Bone marrow aspirate smear:
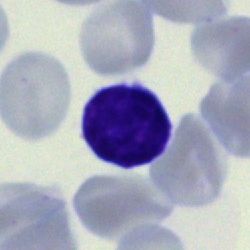

Morphology consistent with a lymphocyte.